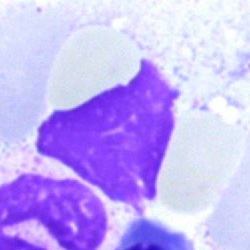

Impression → artifact.